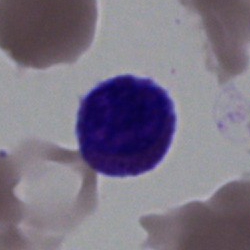
Morphological class: lymphocyte.